Bone marrow smear.
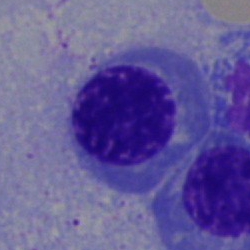

Nucleated red cell.